Peripheral blood film — 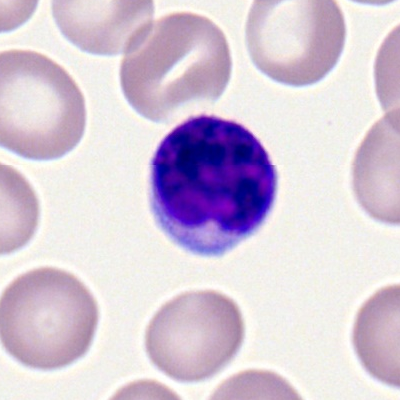

Specimen: peripheral blood film.
Cell type: lymphocyte.
Lineage: lymphoid.